MGG-stained · brightfield microscopy, 40× oil immersion · bone marrow aspirate smear:
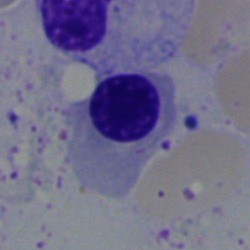 Q: What type of cell is this?
A: Nucleated red cell.